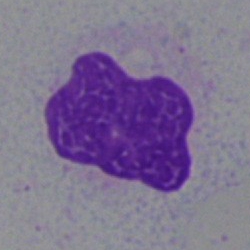
Impression — artifact.